Bone marrow aspirate smear; MGG-stained.
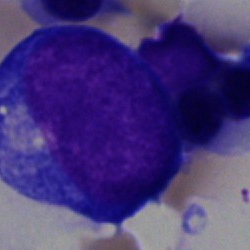 Cell — pronormoblast.